Field centered on one cell · bone marrow smear: 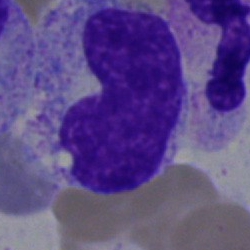
Specimen: bone marrow aspirate smear.
Cell type: metamyelocyte.
Lineage: myeloid.